Single-cell crop · peripheral blood smear — 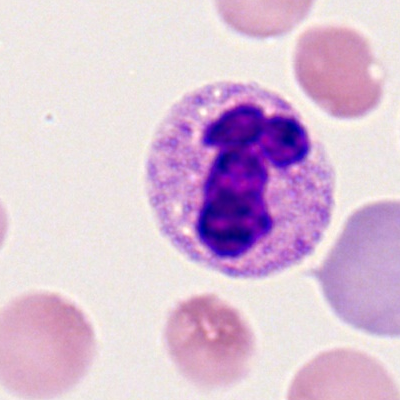A neutrophil (segmented).